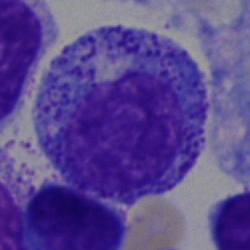
{"cell_type": "promyelocyte", "lineage": "myeloid"}